Bone marrow smear:
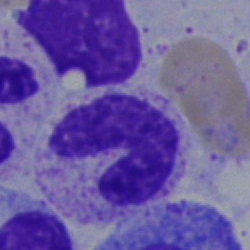
Band-form neutrophil.